Field centered on one cell. Bone marrow smear.
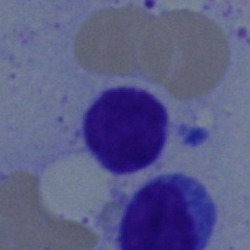Cell at the center identified as a lymphocyte.